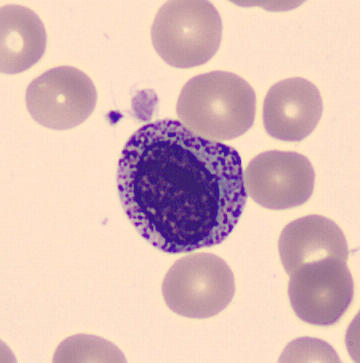 Peripheral blood smear; CellaVision DM96 digital cell image.

Cell at the center identified as a myelocyte.